Bone marrow smear
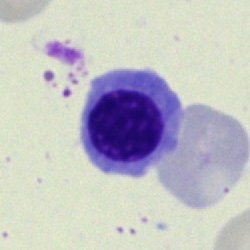 {"cell_type": "erythroblast", "lineage": "erythroid"}